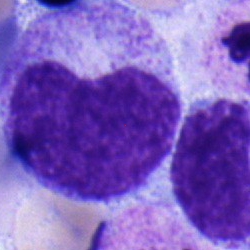

A metamyelocyte on a bone marrow smear.